Bone marrow smear
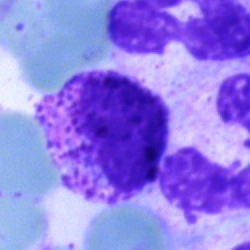 Morphological class: basophil.